Pappenheim-stained · image size 250×250 · bone marrow smear — 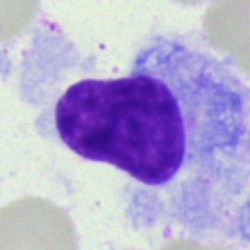
This is a hairy cell.